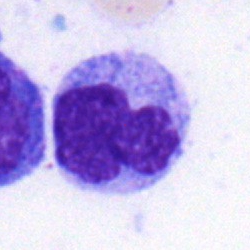
Bone marrow smear showing a monocyte.